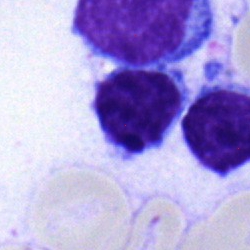Single-cell crop from a bone marrow smear: lymphocyte.